Brightfield microscopy, 40× oil immersion · bone marrow aspirate smear.
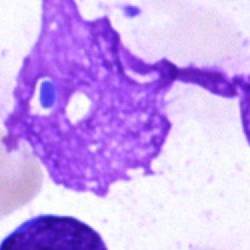The cell shown is an artifact.